Bone marrow aspirate smear
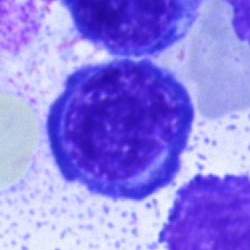

The morphological class is nucleated red cell.